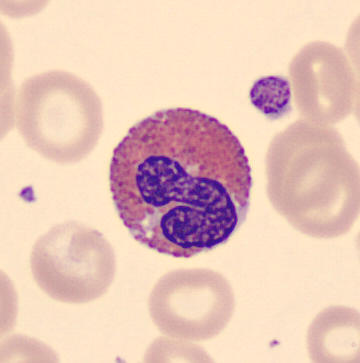

Morphological class: eosinophil. Image: May-Grünwald-Giemsa-stained · peripheral blood film.